Bone marrow smear — 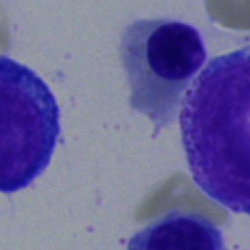

Cell type — normoblast.